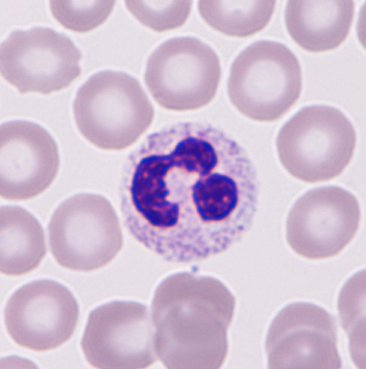

A neutrophil granulocyte on a peripheral blood smear.